Bone marrow aspirate smear. Image size 250×250. Pappenheim-stained: 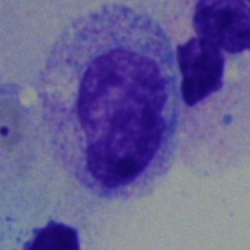
Cell at the center identified as a myelocyte.